Bone marrow smear — 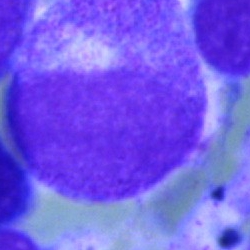 Q: Which cell type is shown here?
A: A myelocyte.